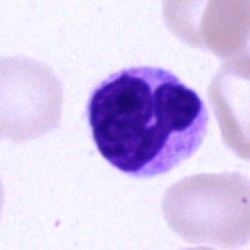 Bone marrow smear showing a segmented neutrophil.